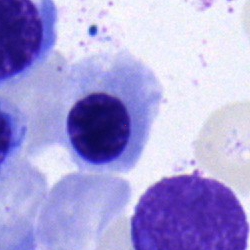

Specimen: bone marrow aspirate smear.
Classification: erythroblast.
Lineage: erythroid.